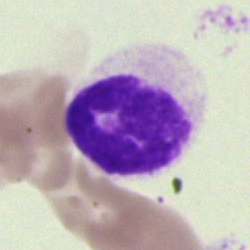

Q: What is shown here?
A: This is an unidentifiable cell.